Single-cell crop. Brightfield, 100× oil-immersion objective. Peripheral blood film:
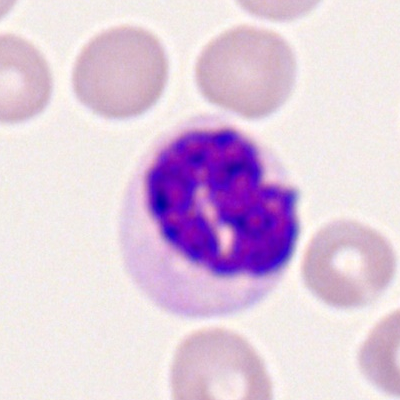Q: What type of cell is this?
A: This is a neutrophil (segmented).